Bone marrow aspirate smear:
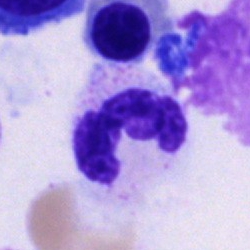 {"cell_type": "neutrophil (segmented)", "lineage": "myeloid"}